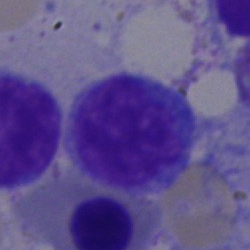 Morphological class = lymphocyte.